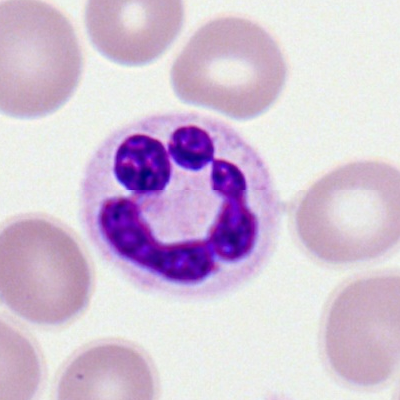
Q: Which cell type is shown here?
A: Segmented neutrophil.